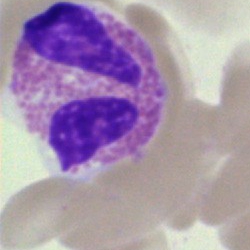
Specimen: bone marrow smear.
Classification: eosinophilic granulocyte.
Lineage: myeloid.